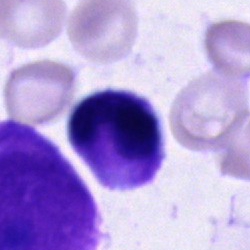 Showing an artefact.